Bone marrow aspirate smear.
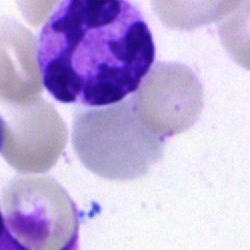

Specimen: bone marrow smear.
Classification: neutrophil (segmented).
Lineage: myeloid.